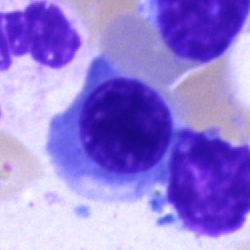

Specimen: bone marrow aspirate smear.
Classification: erythroblast.